Bone marrow aspirate smear — 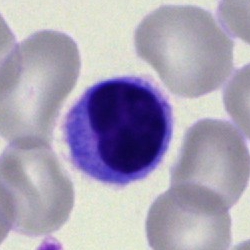 A lymphocyte.